Bone marrow smear · 250 by 250 pixels.
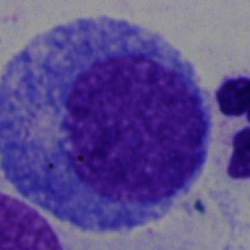Q: What is the morphological classification of this cell?
A: This is a promyelocyte.